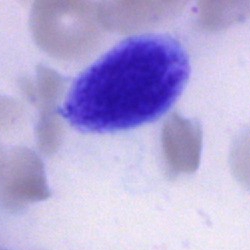Morphological class: artifact.